Bone marrow smear: 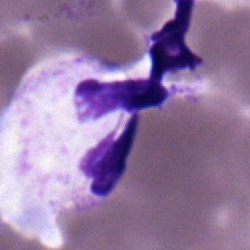
Morphological class: polymorphonuclear neutrophil.